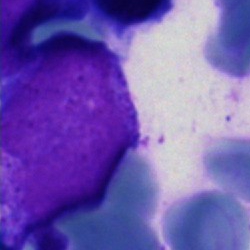

A blast.